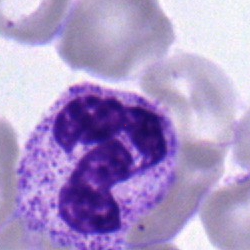

Specimen: bone marrow smear.
Cell type: neutrophil (segmented).
Lineage: myeloid.